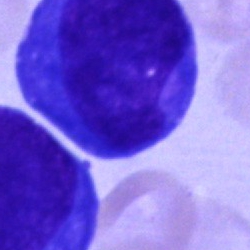
Q: What is the morphological classification of this cell?
A: A blast.